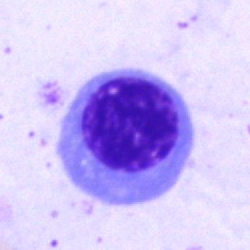

Bone marrow smear showing a nucleated red blood cell.